Bone marrow aspirate smear:
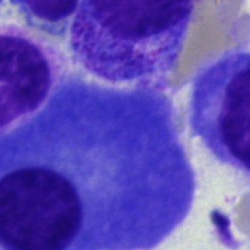A plasma cell.